Bone marrow smear: 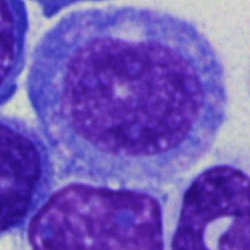 Progranulocyte.